Bone marrow aspirate smear. 250×250 — 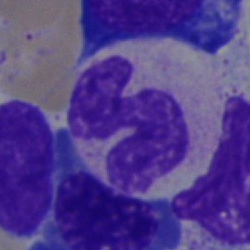
Morphological class: segmented neutrophil.